Bone marrow aspirate smear · MGG-stained.
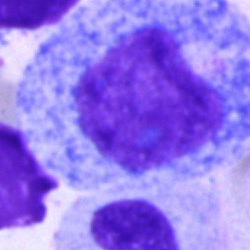A promyelocyte.